Bone marrow smear: 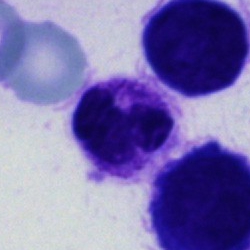
Neutrophil (segmented).